Bone marrow smear: 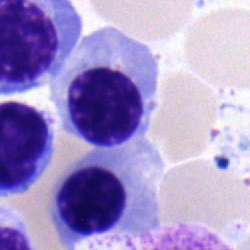

This is a normoblast.